Bone marrow smear
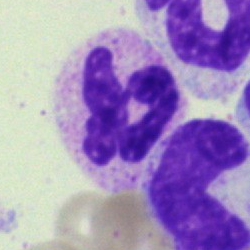{"cell_type": "polymorphonuclear neutrophil", "lineage": "myeloid"}